Bone marrow aspirate smear: 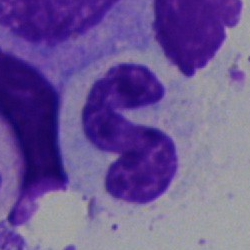

Showing a polymorphonuclear neutrophil.